250×250 px; bone marrow aspirate smear; cell of interest centered in the field.
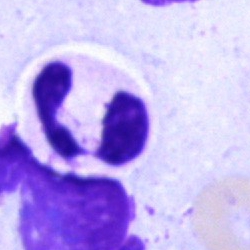
Showing a neutrophil (segmented).